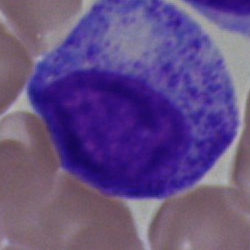

Classification: progranulocyte.